Bone marrow aspirate smear:
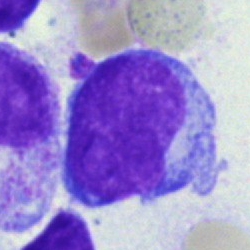 Cell = blast.